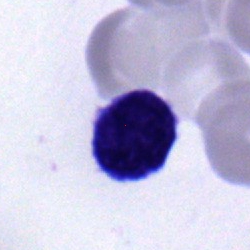

The cell shown is a lymphocyte.